Bone marrow aspirate smear — 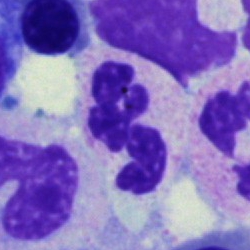
Specimen: bone marrow smear.
Cell: polymorphonuclear neutrophil.
Lineage: myeloid.